Bone marrow aspirate smear · 250×250 px:
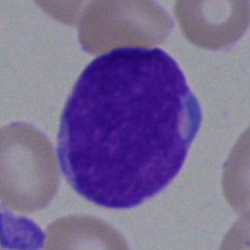 Morphology consistent with a blast cell.